Peripheral blood film · Romanowsky-stained: 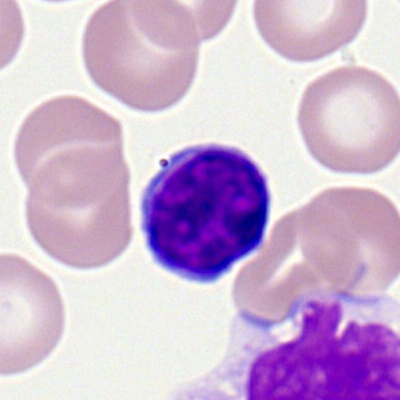 Q: Which cell type is shown here?
A: It is a lymphocyte.